250×250 px · bone marrow aspirate smear.
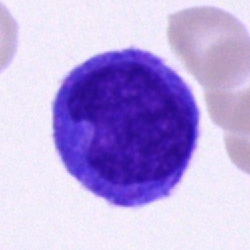
Showing an unidentifiable cell.